Bone marrow smear
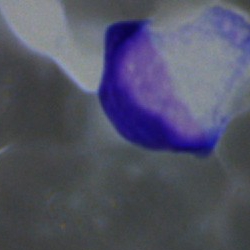
{"cell_type": "plasma cell"}